250×250 px; 40× objective, oil immersion; bone marrow aspirate smear — 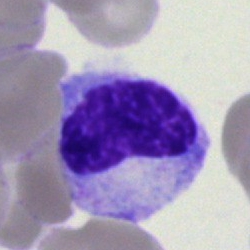

Q: What is the morphological classification of this cell?
A: A metamyelocyte.